Bone marrow smear: 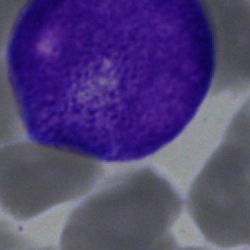

Cell at the center identified as a promyelocyte.